Bone marrow aspirate smear · Pappenheim-stained:
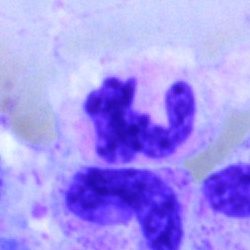Cell at the center identified as a neutrophil (segmented).